Bone marrow smear — 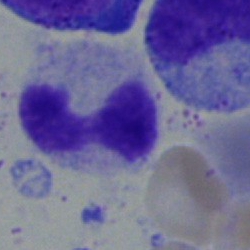
Classification = band neutrophil.